Bone marrow aspirate smear.
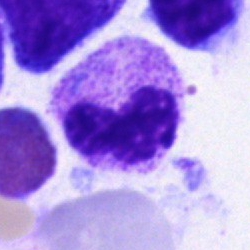

Cell: polymorphonuclear neutrophil.